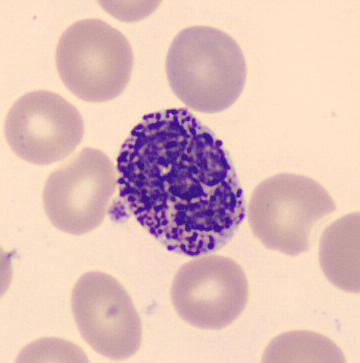
This is a basophil.
Acquisition: Peripheral blood smear.